40× objective, oil immersion. Bone marrow smear.
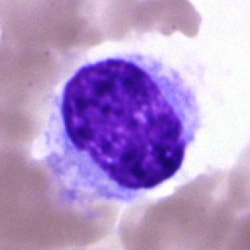{"cell_type": "hairy cell"}